Brightfield, 100× oil-immersion objective. Peripheral blood film: 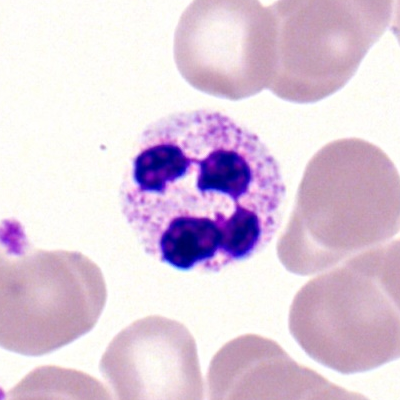
Polymorphonuclear neutrophil.